Bone marrow aspirate smear — 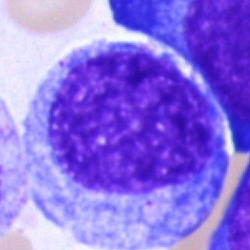

Cell = blast.